MGG-stained · bone marrow smear · 250×250 px: 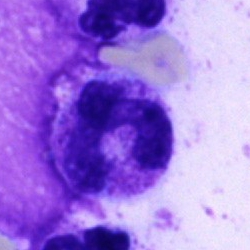 The cell shown is a neutrophil (segmented).